Field centered on one cell · bone marrow smear: 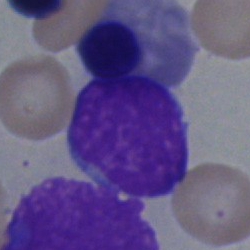 Q: Identify the cell.
A: Lymphocyte.